Bone marrow aspirate smear: 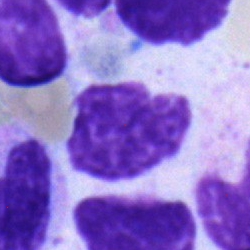

Morphological class: segmented neutrophil.